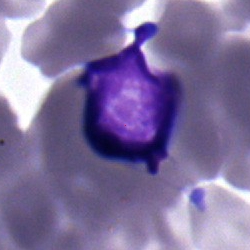 Cell: lymphocyte.